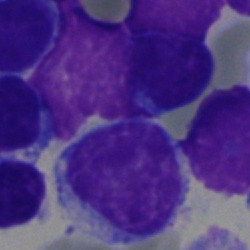
Morphology — lymphocyte.